Bone marrow aspirate smear
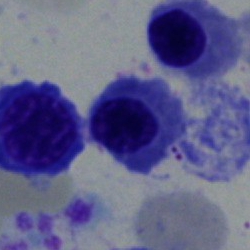 Nucleated red blood cell.